Bone marrow aspirate smear; image size 250×250:
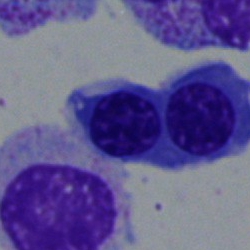
Morphology consistent with an erythroblast.